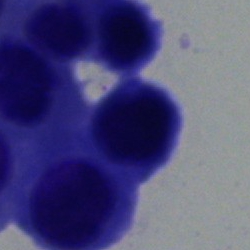
Q: What cell is this?
A: It is an erythroblast.